Peripheral blood film:
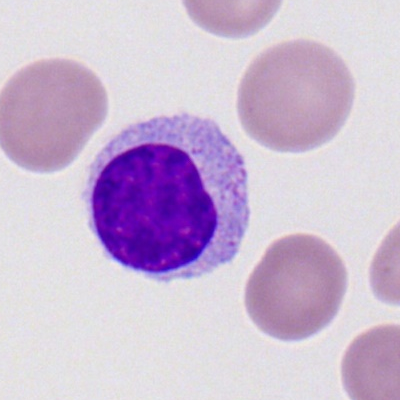Specimen: peripheral blood film.
Morphological class: typical lymphocyte.